Cropped around one cell; bone marrow smear; brightfield microscopy, 40× oil immersion:
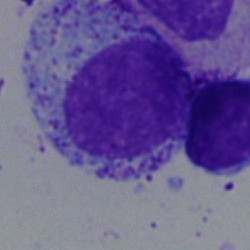
{"cell_type": "myelocyte", "lineage": "myeloid"}